Peripheral blood film — 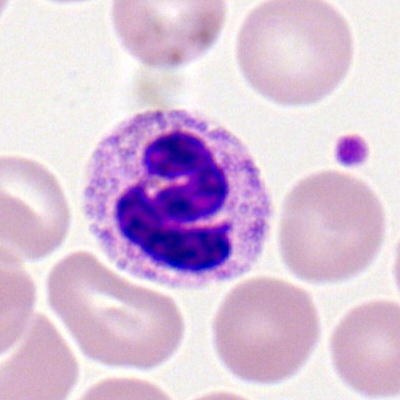
Classification = neutrophil (segmented).